Bone marrow aspirate smear. 250 by 250 pixels:
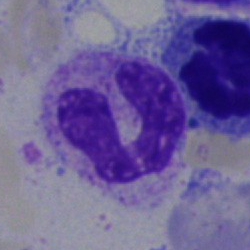

The classification is neutrophil (segmented).